Bone marrow aspirate smear · 250×250: 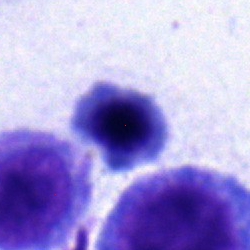
Morphology — normoblast.